Field centered on one cell. Bone marrow aspirate smear. May-Grünwald-Giemsa/Pappenheim stain.
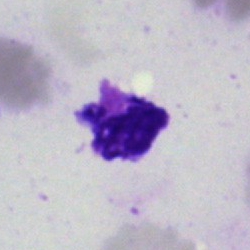

Impression → artefact.